Bone marrow smear; 40× objective, oil immersion
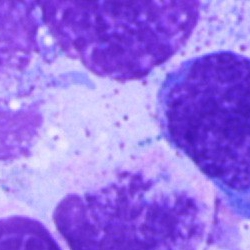

Q: What is shown here?
A: It is an artifact.